250×250. Bone marrow aspirate smear.
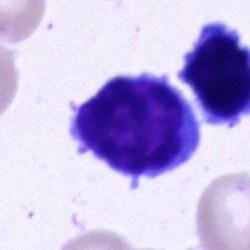 Morphology consistent with a lymphocyte.